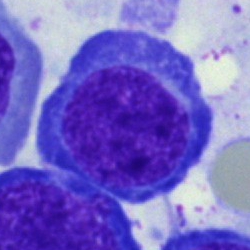
Specimen: bone marrow smear.
Cell: nucleated red blood cell.